Image size 250×250 · bone marrow aspirate smear · cell of interest centered in the field:
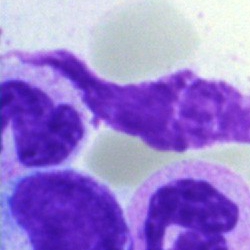

{"cell_type": "artifact"}